Peripheral blood smear.
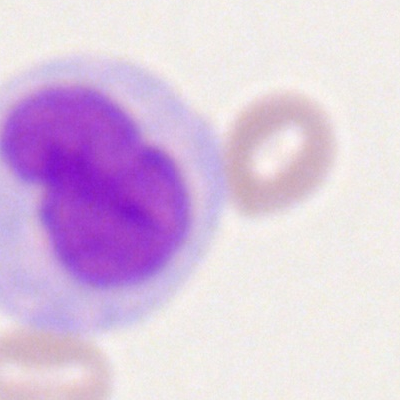Classification = monocyte.